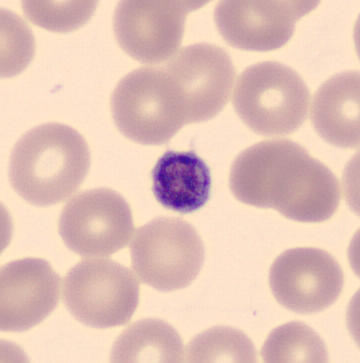

A platelet.